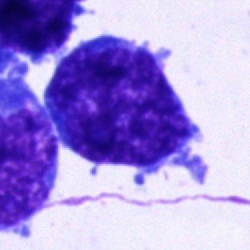 Single-cell crop from a bone marrow smear: blast.